Bone marrow aspirate smear.
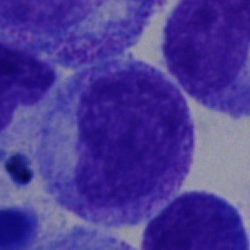
The cell is progranulocyte.